Bone marrow aspirate smear.
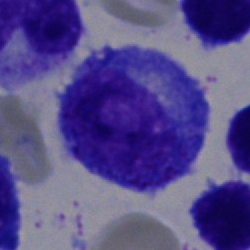Cell type — promyelocyte.